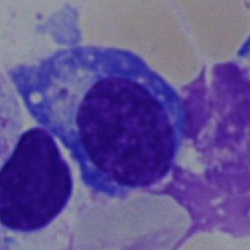
Specimen: bone marrow aspirate smear.
Morphological class: plasmacyte.